May-Grünwald-Giemsa stain; bone marrow smear:
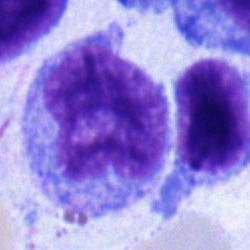
The cell shown is a monocyte.